Peripheral blood smear:
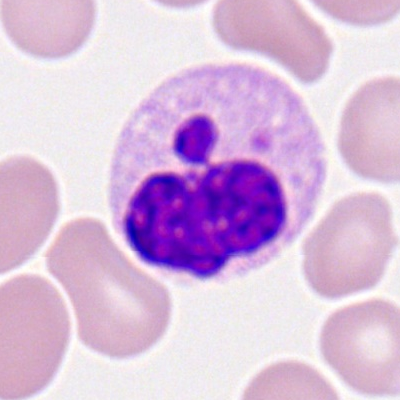

Cell = neutrophil (segmented).